Peripheral blood film.
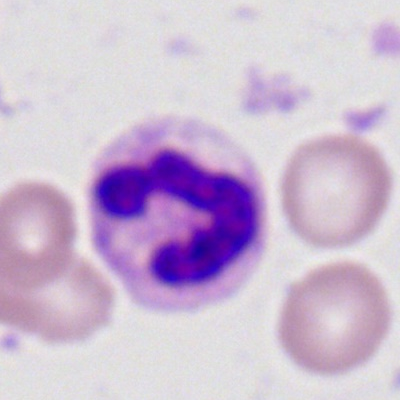 A neutrophil (segmented).